Bone marrow aspirate smear: 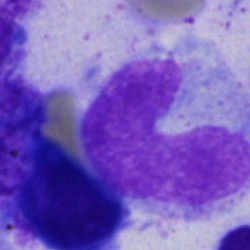
Q: What type of cell is this?
A: It is a neutrophil (band).